250 by 250 pixels; bone marrow aspirate smear:
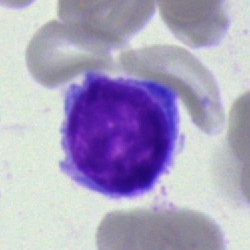 Showing a lymphocyte.